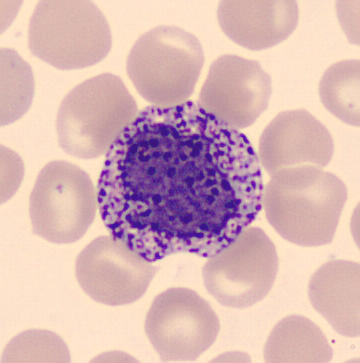 Morphology — basophil. MGG stain. Cropped around one cell. Peripheral blood film.